Bone marrow aspirate smear: 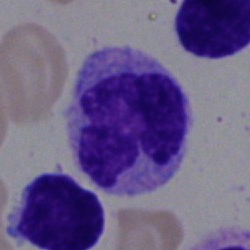Specimen: bone marrow smear.
Cell type: polymorphonuclear neutrophil.
Lineage: myeloid.